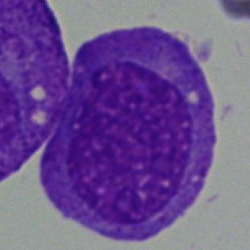 Specimen: bone marrow aspirate smear.
Cell: blast cell.